Bone marrow smear:
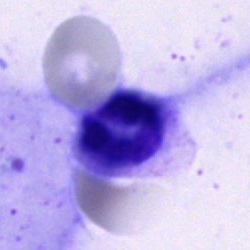 The cell shown is a polymorphonuclear neutrophil.